Pappenheim-stained. Bone marrow aspirate smear: 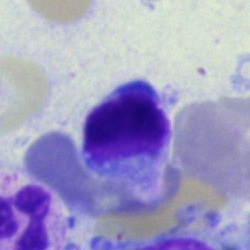

{"cell_type": "lymphocyte", "lineage": "lymphoid"}